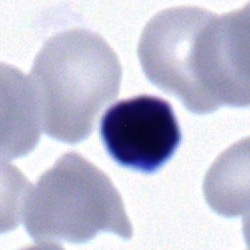
Cell = lymphocyte.